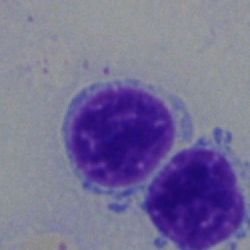
Q: Which cell type is shown here?
A: This is a lymphocyte.